Bone marrow smear
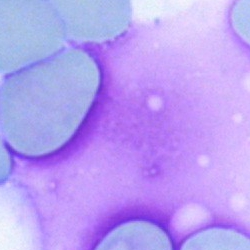{"cell_type": "artefact"}